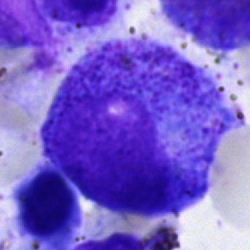 Q: Which cell type is shown here?
A: Promyelocyte.